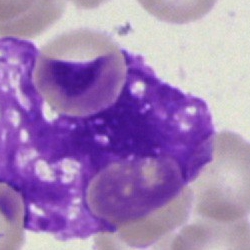

Impression — artefact.